Bone marrow smear: 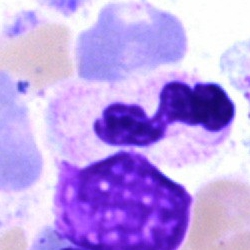
This is a segmented neutrophil.